Bone marrow aspirate smear:
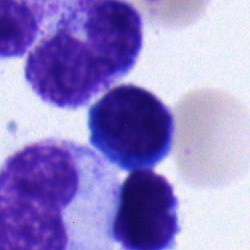 The morphological class is lymphocyte.